Bone marrow aspirate smear.
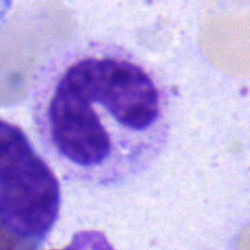

Cell — neutrophil (band).